May-Grünwald-Giemsa stain. Bone marrow smear
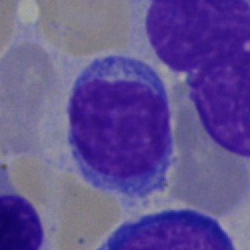Cell type = lymphocyte.